Bone marrow smear:
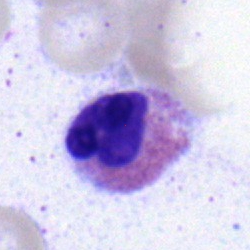Morphology — eosinophilic granulocyte.